Brightfield, 100× oil-immersion objective; peripheral blood film: 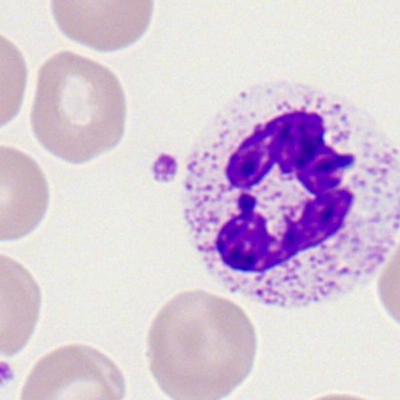
Showing a polymorphonuclear neutrophil.